Peripheral blood film — 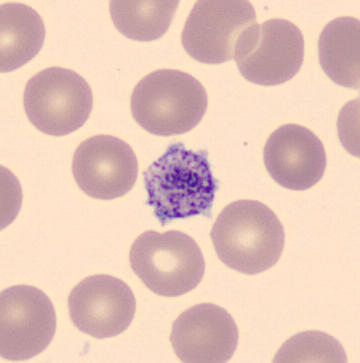 Morphology consistent with a thrombocyte.